Bone marrow smear:
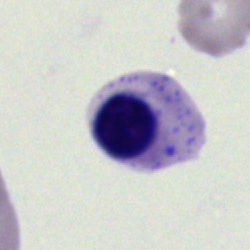{"cell_type": "nucleated red cell"}